Bone marrow smear: 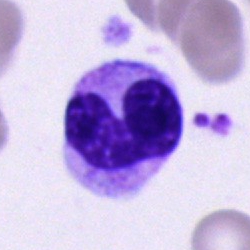
Morphology consistent with a band neutrophil.